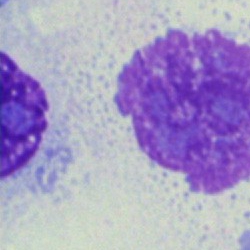 Morphological class: artefact.